40× objective, oil immersion. Single-cell crop. Bone marrow smear.
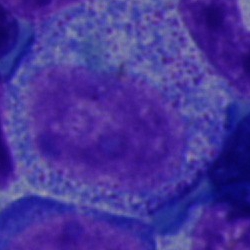
Cell at the center identified as a promyelocyte.